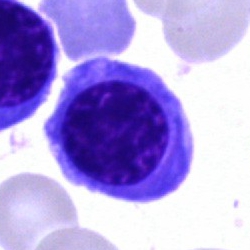

Bone marrow aspirate smear, cell at the center — nucleated red blood cell.